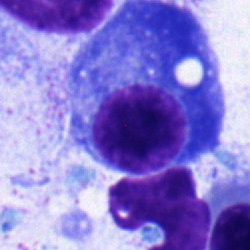
A plasmacyte.